Bone marrow aspirate smear; 250 by 250 pixels; 40× oil immersion: 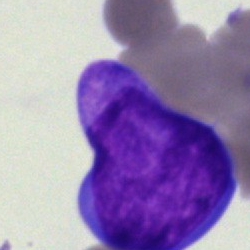 A blast.